Bone marrow aspirate smear.
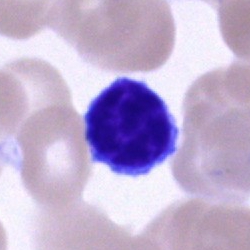Classification = lymphocyte.